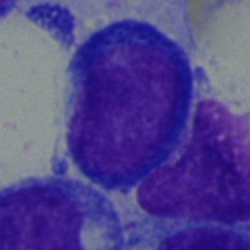
Cell — proerythroblast.